Bone marrow aspirate smear.
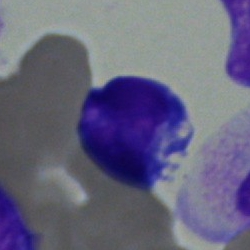 Q: What is the morphological classification of this cell?
A: It is a blast.